Bone marrow aspirate smear · 250×250 — 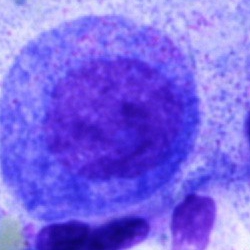 The cell shown is a progranulocyte.